Bone marrow smear: 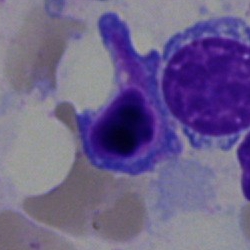

Specimen: bone marrow aspirate smear.
Classification: nucleated red blood cell.
Lineage: erythroid.